Single-cell crop; brightfield, 40× oil-immersion objective; bone marrow aspirate smear: 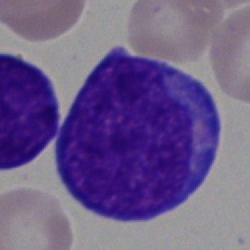 Cell: blast.